Bone marrow aspirate smear; brightfield microscopy, 40× oil immersion — 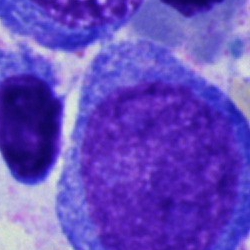

Showing a promyelocyte.